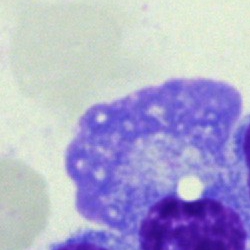
Showing a plasma cell.